Cropped around one cell. Bone marrow aspirate smear.
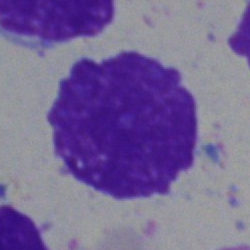 Cell type — artefact.